40× objective, oil immersion. Bone marrow smear
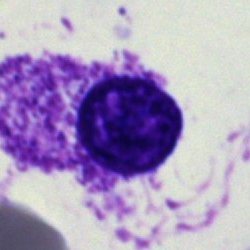 Morphological class = artefact.